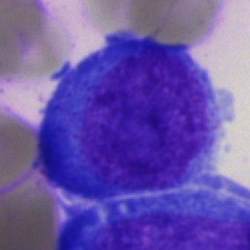

Specimen: bone marrow smear.
Morphological class: blast.